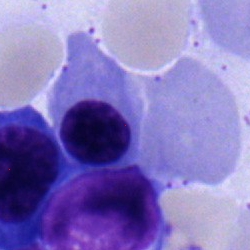
Morphological class: normoblast.